Peripheral blood film: 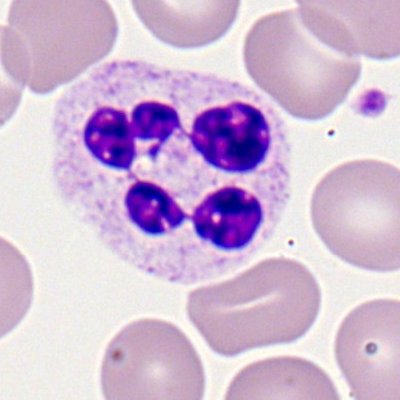
The cell is segmented neutrophil.